Bone marrow smear. May-Grünwald-Giemsa/Pappenheim stain: 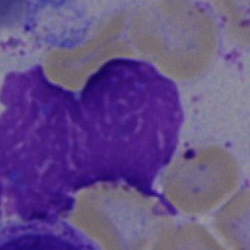
Q: What is shown here?
A: An artifact.